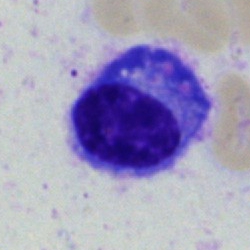

Morphological class — plasma cell.